Single-cell crop · bone marrow aspirate smear — 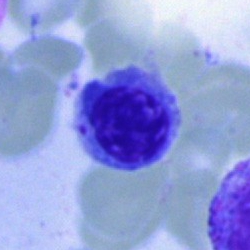 A nucleated red cell.